Bone marrow smear: 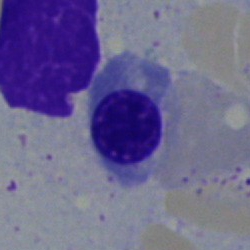

Q: What is the morphological classification of this cell?
A: A nucleated red cell.